Brightfield microscopy, 40× oil immersion · bone marrow aspirate smear · Pappenheim-stained:
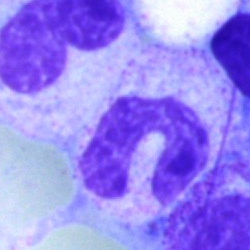The classification is stab cell.